Bone marrow aspirate smear
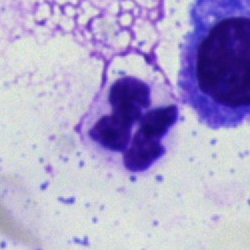
Specimen: bone marrow aspirate smear.
Cell: segmented neutrophil.
Lineage: myeloid.